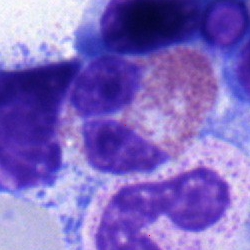

Cell type = eosinophil.